Bone marrow aspirate smear · May-Grünwald-Giemsa stain
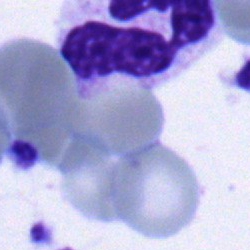

Cell type = segmented neutrophil.